Cropped around one cell; image size 250×250; bone marrow smear:
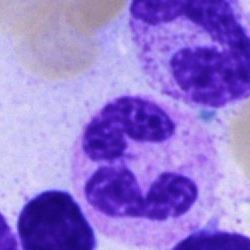 Showing a segmented neutrophil.